Bone marrow aspirate smear; cell of interest centered in the field; 40× objective, oil immersion.
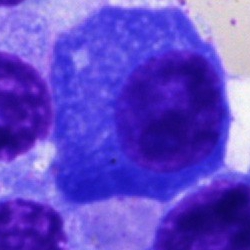Plasma cell.